Bone marrow aspirate smear — 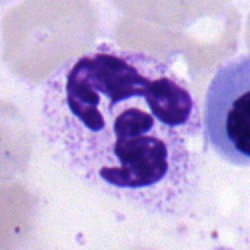Q: What type of cell is this?
A: It is a polymorphonuclear neutrophil.